250 by 250 pixels. Bone marrow smear. Brightfield, 40× oil-immersion objective: 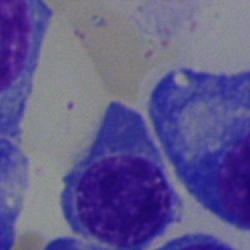
Q: Which cell type is shown here?
A: A normoblast.